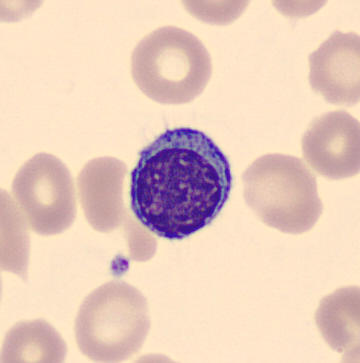Cell type = lymphocyte.
Preparation: 360×363 px; peripheral blood smear; May Grünwald-Giemsa stain.